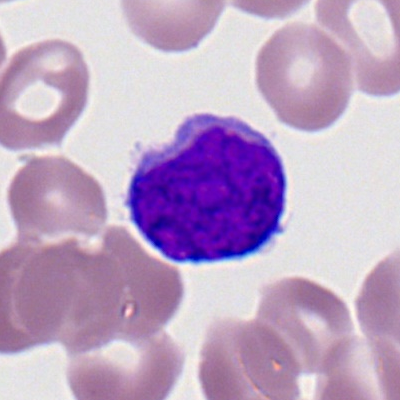Specimen: peripheral blood film.
Cell: myeloid blast.